Bone marrow smear:
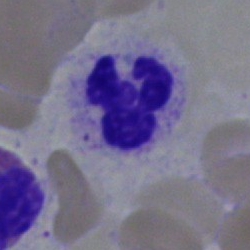

Cell at the center identified as a segmented neutrophil.